Bone marrow aspirate smear. Cell of interest centered in the field. Brightfield, 40× oil-immersion objective: 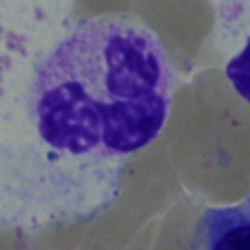

Cell: polymorphonuclear neutrophil.